Field centered on one cell. Bone marrow smear. 250 by 250 pixels.
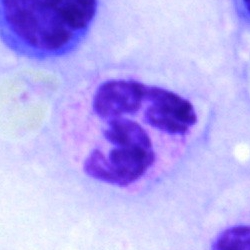

Cell type — neutrophil (segmented).